Bone marrow smear · 250×250 · brightfield microscopy, 40× oil immersion: 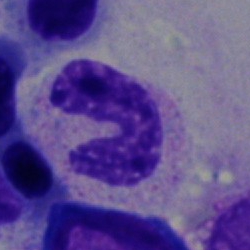

This is a band-form neutrophil.